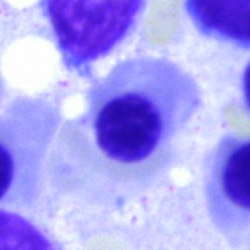
Q: Identify the cell.
A: Normoblast.